Peripheral blood smear. Field centered on one cell.
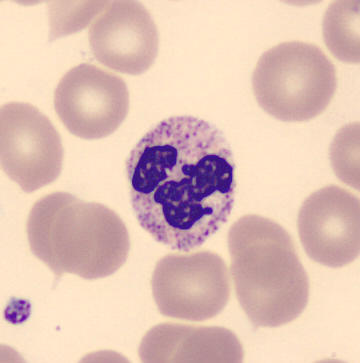Morphological class = polymorphonuclear neutrophil.